360×363 px · peripheral blood film · MGG stain:
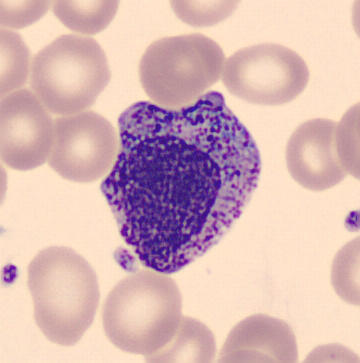Cell type — progranulocyte.